Bone marrow smear:
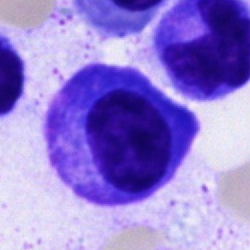{"cell_type": "plasma cell", "lineage": "lymphoid"}